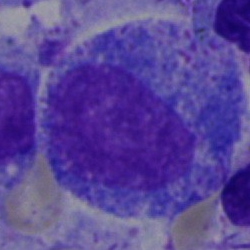

A promyelocyte.